Peripheral blood smear: 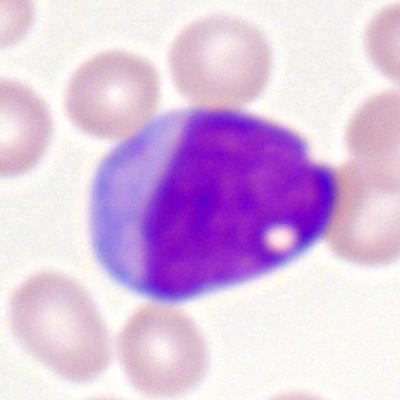
Q: What is the morphological classification of this cell?
A: A myeloblast.